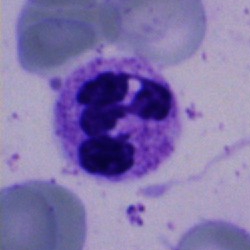
Q: Which cell type is shown here?
A: Polymorphonuclear neutrophil.